Bone marrow smear: 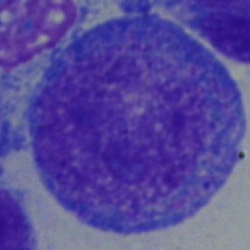
This is a promyelocyte.